Bone marrow smear
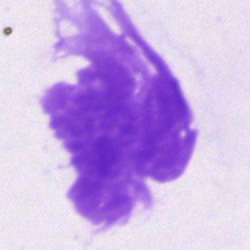{"cell_type": "artefact"}